Bone marrow aspirate smear: 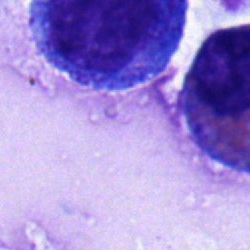
An eosinophil.